Field centered on one cell; bone marrow smear:
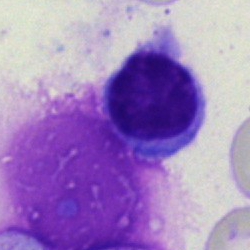Q: What type of cell is this?
A: Lymphocyte.